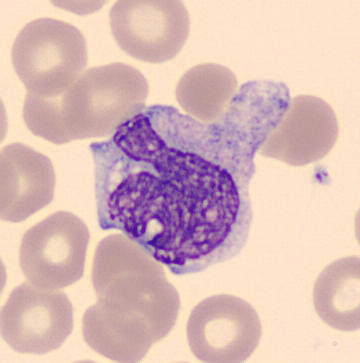Cell type = monocyte.

Acquisition: Peripheral blood smear.